Single-cell crop; bone marrow smear.
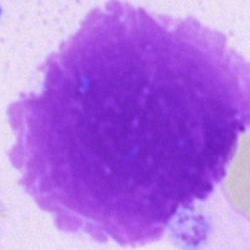
Specimen: bone marrow aspirate smear.
Cell: artifact.